Bone marrow aspirate smear · field centered on one cell · Pappenheim-stained:
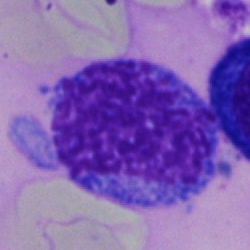Morphology consistent with a monocyte.